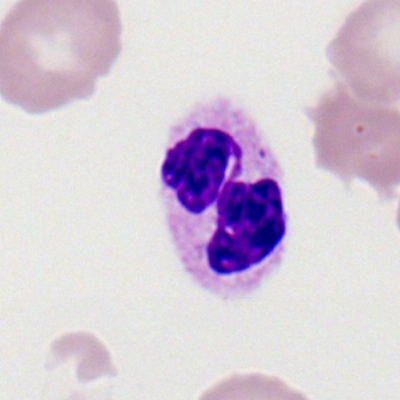

Cell = segmented neutrophil.